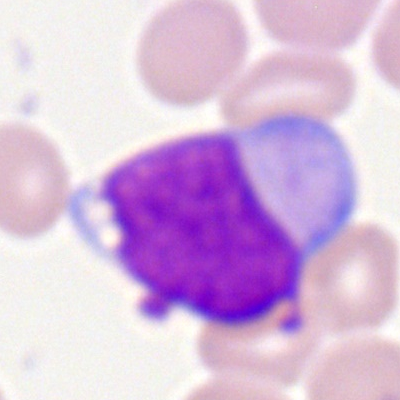

Showing a myeloblast.